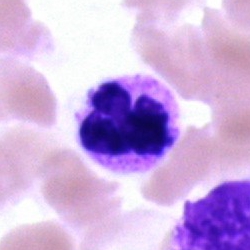

Cell type: segmented neutrophil.